Bone marrow aspirate smear
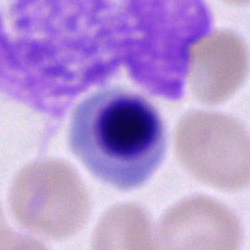
Nucleated red blood cell.